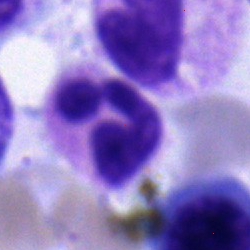 Classification = neutrophil (segmented).